Bone marrow aspirate smear; 40× oil immersion; May-Grünwald-Giemsa stain:
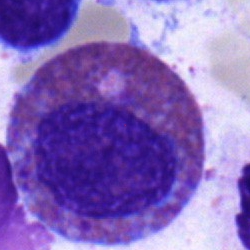 {"cell_type": "eosinophilic granulocyte", "lineage": "myeloid"}